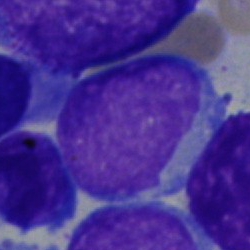A blast cell on a bone marrow smear.